Bone marrow smear — 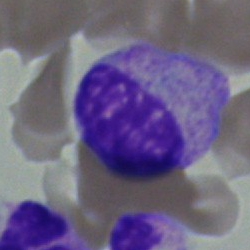
Showing a myelocyte.